Bone marrow smear · 250×250 · single-cell crop: 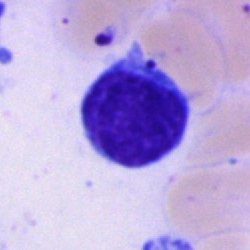Cell = lymphocyte.